Bone marrow smear; field centered on one cell; May-Grünwald-Giemsa/Pappenheim stain.
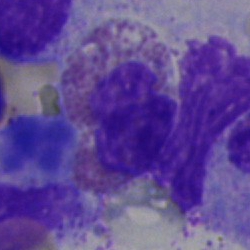

This is an eosinophil.